40× oil immersion · bone marrow aspirate smear
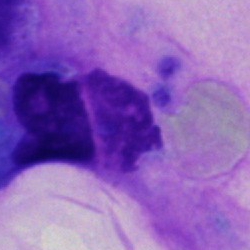 Q: What is shown here?
A: This is an artifact.